250 by 250 pixels. Bone marrow aspirate smear. Brightfield, 40× oil-immersion objective.
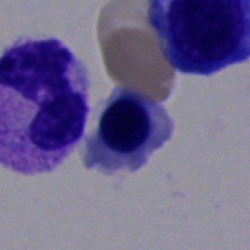
{"cell_type": "stab cell"}